Bone marrow aspirate smear:
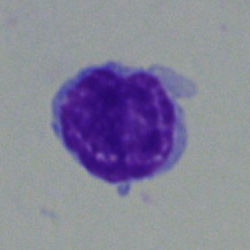 Specimen: bone marrow aspirate smear.
Classification: lymphocyte.
Lineage: lymphoid.